Bone marrow smear — 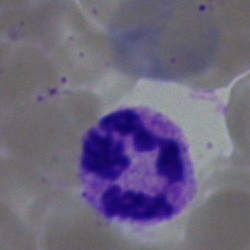
Specimen: bone marrow smear.
Cell: polymorphonuclear neutrophil.
Lineage: myeloid.